Bone marrow aspirate smear — 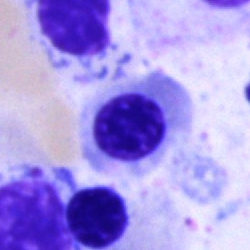

Morphology — nucleated red cell.